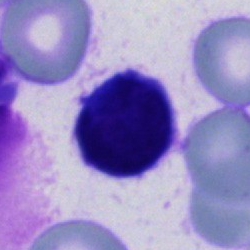 An unidentifiable cell on a bone marrow smear.